Bone marrow aspirate smear: 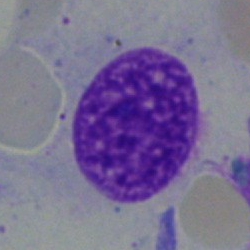Morphology consistent with an artifact.